Bone marrow aspirate smear: 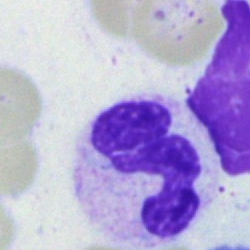
Specimen: bone marrow aspirate smear.
Classification: segmented neutrophil.
Lineage: myeloid.